Bone marrow smear.
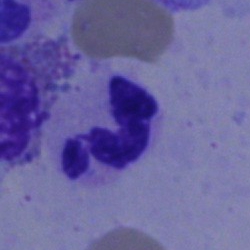 The morphological class is polymorphonuclear neutrophil.